Bone marrow smear: 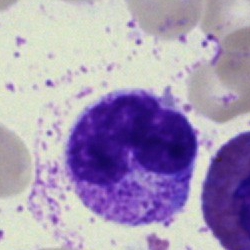Specimen: bone marrow aspirate smear.
Cell: band-form neutrophil.
Lineage: myeloid.